Pappenheim-stained; bone marrow aspirate smear — 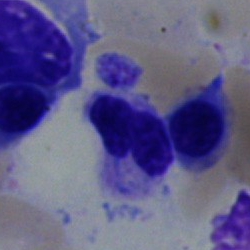

The cell shown is a normoblast.